May-Grünwald-Giemsa stain; bone marrow smear
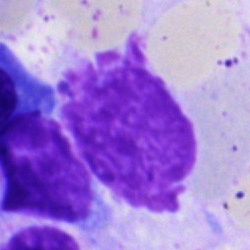 Cell at the center identified as an artefact.